Bone marrow smear:
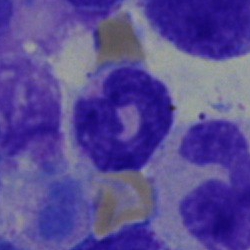This is a neutrophil (segmented).